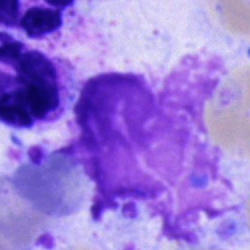

Cell at the center identified as an artefact.